Peripheral blood film:
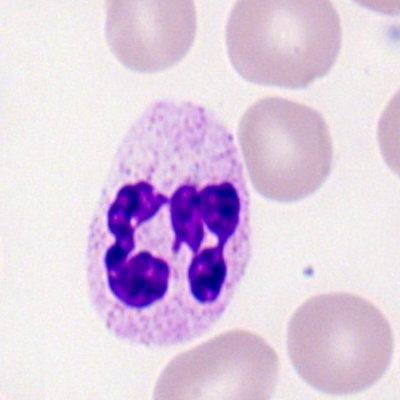

The classification is neutrophil (segmented).